40× oil immersion. May-Grünwald-Giemsa/Pappenheim stain. Bone marrow aspirate smear — 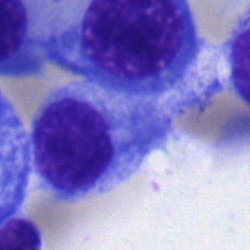

Specimen: bone marrow aspirate smear.
Morphological class: erythroblast.